Brightfield, 40× oil-immersion objective; bone marrow smear; cropped around one cell: 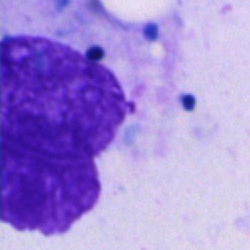Morphology consistent with an artefact.